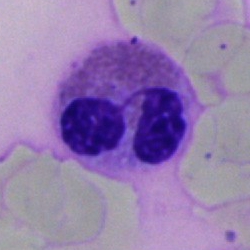

Q: What cell is this?
A: Eosinophil.